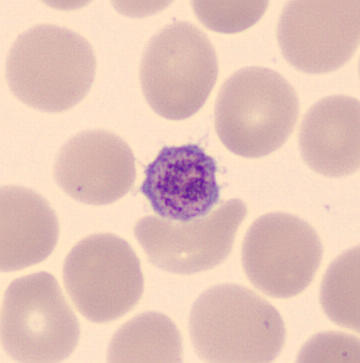

Peripheral blood film. Classification — platelet.